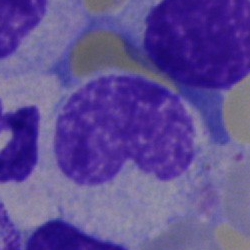Q: Identify the cell.
A: This is a band-form neutrophil.